Bone marrow aspirate smear — 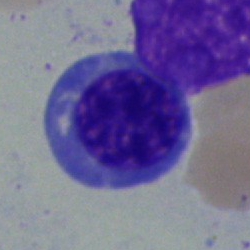 Specimen: bone marrow aspirate smear.
Cell: nucleated red blood cell.